Bone marrow aspirate smear — 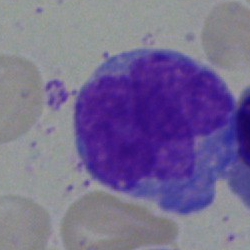 Q: What is the morphological classification of this cell?
A: This is a monocyte.